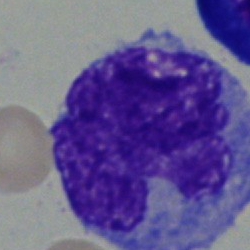 Impression — monocyte.